Bone marrow aspirate smear. 250×250 px:
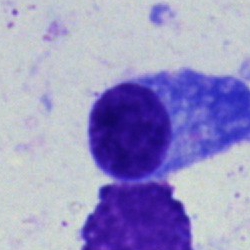
Specimen: bone marrow aspirate smear.
Classification: plasma cell.
Lineage: lymphoid.